Pappenheim-stained; bone marrow aspirate smear
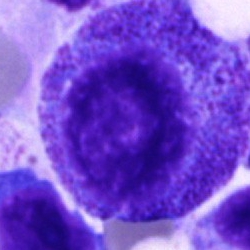Impression → promyelocyte.